40× oil immersion. Bone marrow smear
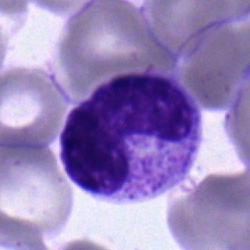 Q: What cell is this?
A: It is a metamyelocyte.